250 by 250 pixels. Bone marrow smear:
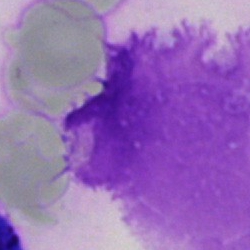 Q: What is shown here?
A: It is an artifact.